Bone marrow smear
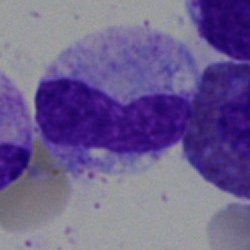
This is a band neutrophil.